Bone marrow smear; cropped around one cell; 40× objective, oil immersion.
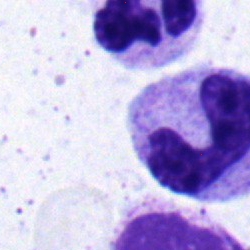Showing a segmented neutrophil.